250×250; bone marrow aspirate smear: 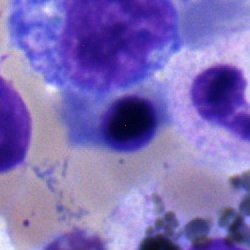 Q: What cell is this?
A: A nucleated red cell.